Bone marrow smear
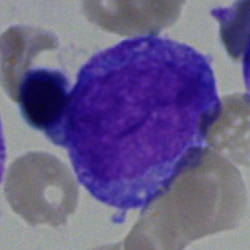The cell shown is a progranulocyte.